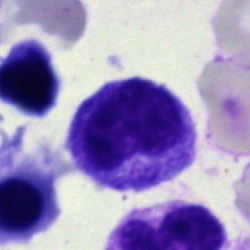

Q: What cell is this?
A: It is a metamyelocyte.